40× oil immersion. Bone marrow aspirate smear — 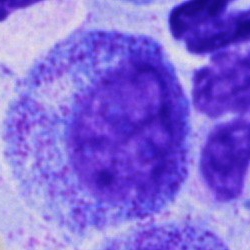
Cell at the center identified as a promyelocyte.